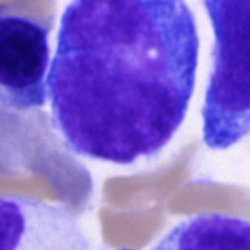

Cell — blast.